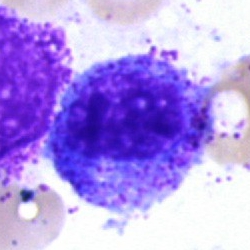 Impression → progranulocyte.